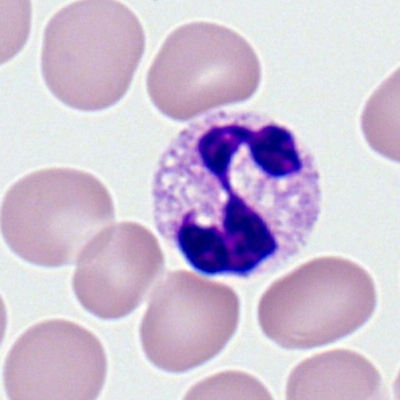
Single-cell crop from a peripheral blood smear: polymorphonuclear neutrophil.